40× oil immersion; bone marrow smear
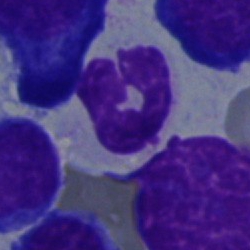
Morphology — neutrophil (segmented).